Cropped around one cell. Peripheral blood smear: 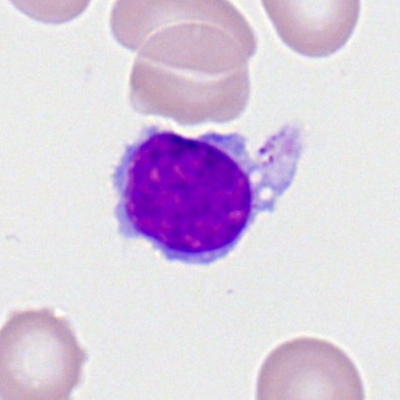A lymphocyte.